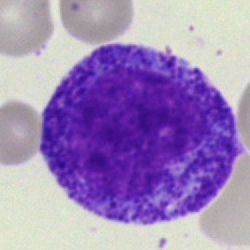 {"cell_type": "promyelocyte", "lineage": "myeloid"}